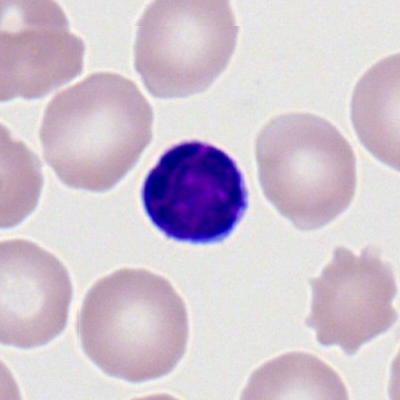

Specimen: peripheral blood film.
Cell: lymphocyte.